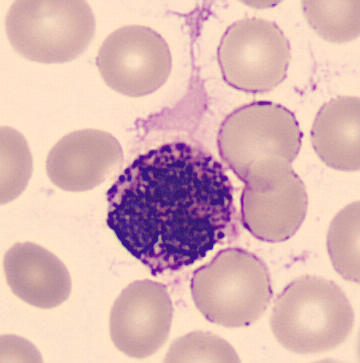

Cell: basophilic granulocyte.

Peripheral blood film.